Bone marrow aspirate smear
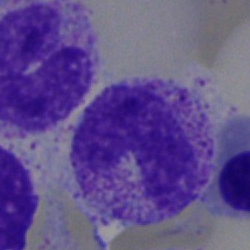Specimen: bone marrow smear.
Cell type: neutrophil (band).
Lineage: myeloid.